Single-cell crop · bone marrow aspirate smear · 250×250 px
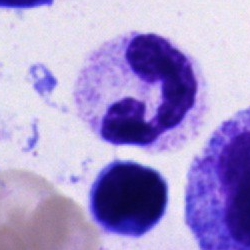

{"cell_type": "segmented neutrophil", "lineage": "myeloid"}